Bone marrow aspirate smear
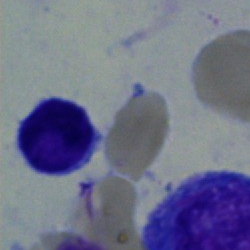 Q: Identify the cell.
A: It is a lymphocyte.